MGG-stained; bone marrow smear; field centered on one cell: 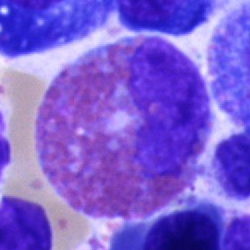 The cell type is eosinophil.